May-Grünwald-Giemsa/Pappenheim stain · bone marrow aspirate smear · cell of interest centered in the field:
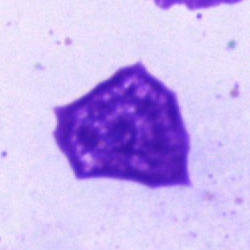

The cell shown is an artifact.